40× oil immersion. Bone marrow smear: 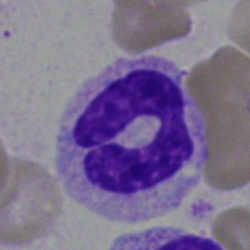
Cell at the center identified as a band-form neutrophil.